Bone marrow aspirate smear — 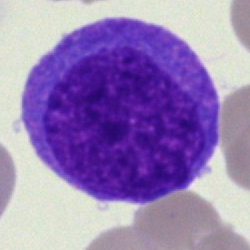
Cell type = blast cell.